Bone marrow smear:
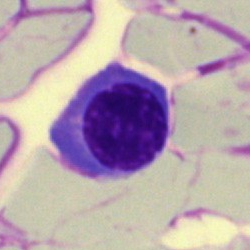 Morphology — normoblast.